Bone marrow aspirate smear
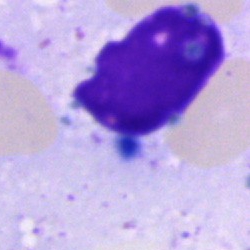An artefact.